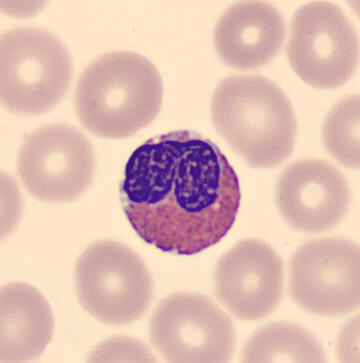

Preparation: Peripheral blood smear.

Q: What is this?
A: It is an eosinophilic granulocyte.